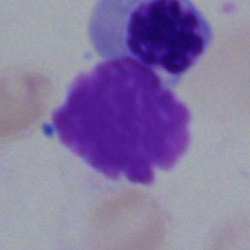 The cell shown is an artefact.